Peripheral blood smear: 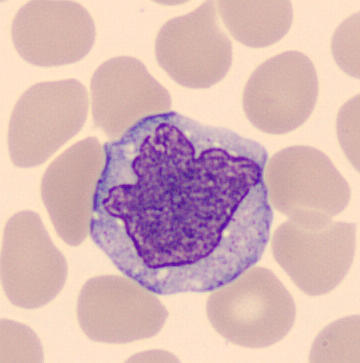

Specimen: peripheral blood film.
Cell: monocyte.